Bone marrow smear:
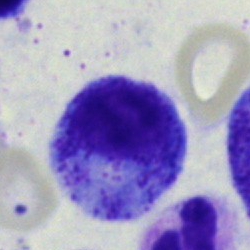Cell at the center identified as a progranulocyte.